MGG-stained · bone marrow smear.
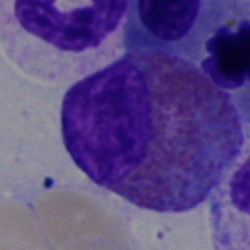

Q: Which cell type is shown here?
A: It is an eosinophil.